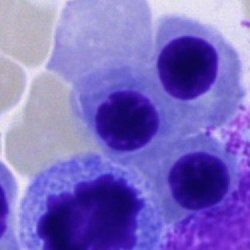Bone marrow smear showing an erythroblast.